Peripheral blood smear: 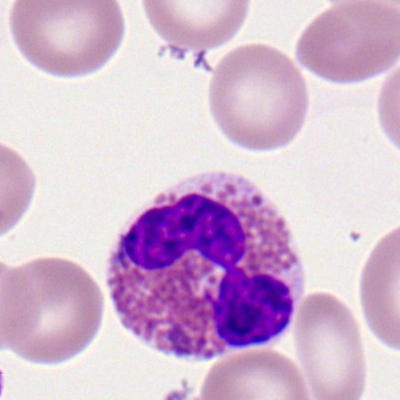
Impression — eosinophilic granulocyte.